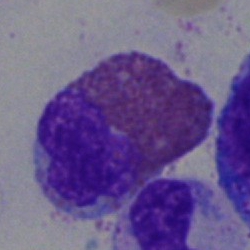 Q: What cell is this?
A: Eosinophil.